Bone marrow aspirate smear — 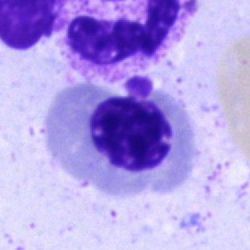This is a normoblast.